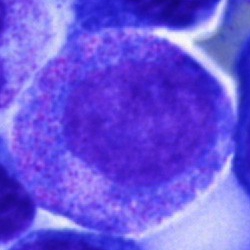 Bone marrow smear showing a progranulocyte.